Field centered on one cell; bone marrow smear.
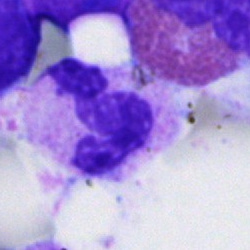 Morphological class: segmented neutrophil.